250×250; bone marrow smear.
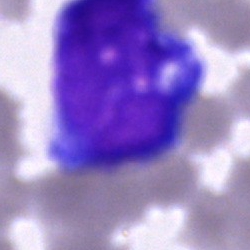 The cell shown is a blast.